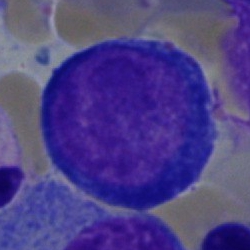
A proerythroblast on a bone marrow smear.